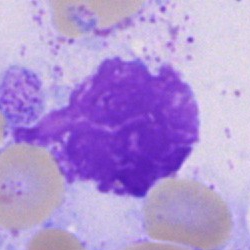

Showing an artifact.